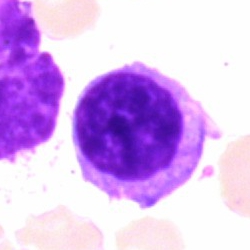
Classification: lymphocyte.